Bone marrow smear: 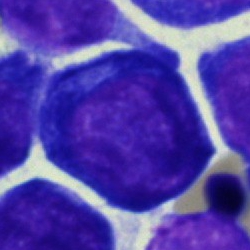

Classification: pronormoblast.